Peripheral blood smear
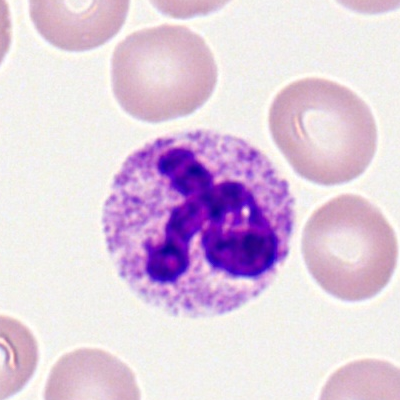

Specimen: peripheral blood smear.
Morphological class: segmented neutrophil.
Lineage: myeloid.